Bone marrow aspirate smear — 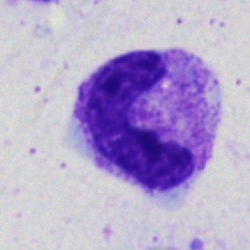 Showing a neutrophil (segmented).